Bone marrow aspirate smear — 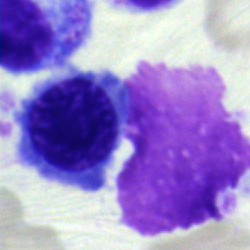

Morphology — normoblast.